Peripheral blood film
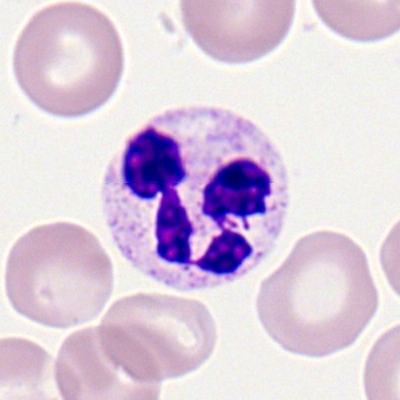

Cell type: polymorphonuclear neutrophil.